Bone marrow smear.
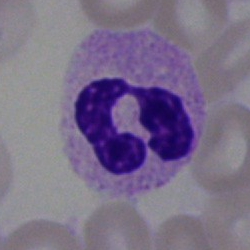
The classification is polymorphonuclear neutrophil.